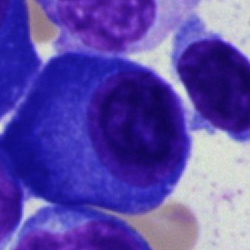 Specimen: bone marrow smear.
Cell: plasmacyte.
Lineage: lymphoid.